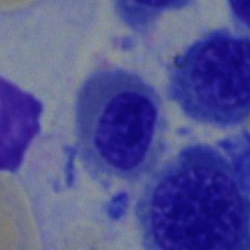

Morphological class: nucleated red cell.